Bone marrow aspirate smear
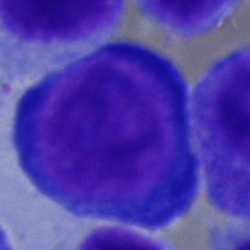 Q: What cell is this?
A: Pronormoblast.